Bone marrow aspirate smear: 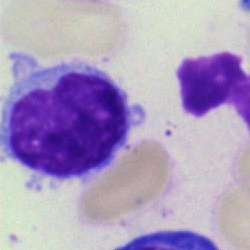

Cell at the center identified as a lymphocyte.